Bone marrow aspirate smear — 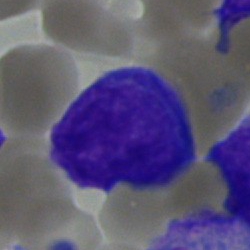 The cell type is blast cell.